Bone marrow smear:
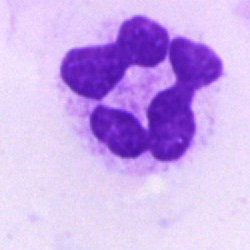

Morphological class: segmented neutrophil.